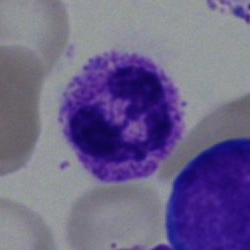Polymorphonuclear neutrophil.